Bone marrow aspirate smear.
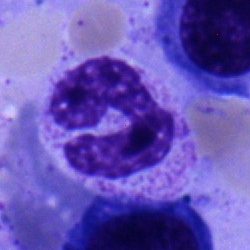

Showing a neutrophil (band).